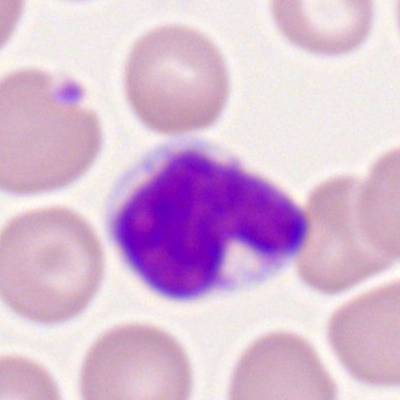 Classification — lymphocyte.